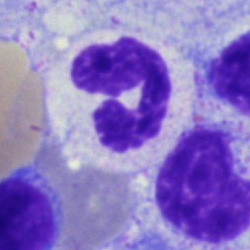
Q: What type of cell is this?
A: It is a polymorphonuclear neutrophil.